Bone marrow smear.
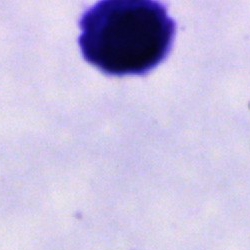
Cell — unidentifiable cell.